Bone marrow smear.
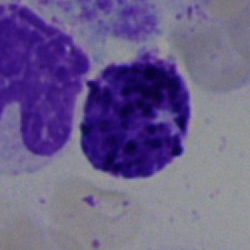 Classification — basophil.